Peripheral blood smear · 100× oil immersion · cell of interest centered in the field.
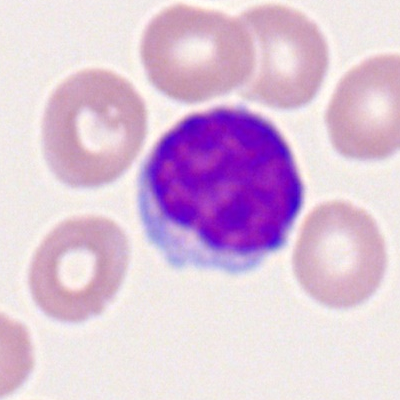
The cell shown is a lymphocyte.